Single-cell crop; bone marrow aspirate smear.
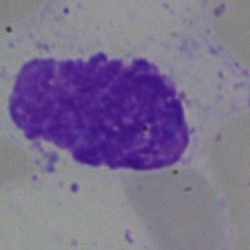

An artifact.